Bone marrow aspirate smear: 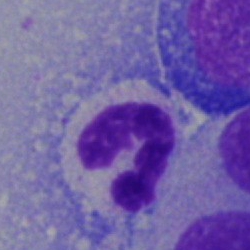
A neutrophil (segmented).